Cropped around one cell; brightfield, 40× oil-immersion objective; bone marrow aspirate smear:
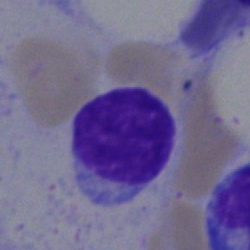 {"cell_type": "lymphocyte", "lineage": "lymphoid"}